Peripheral blood smear
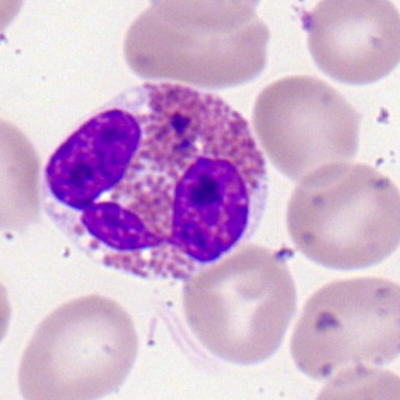 {"cell_type": "eosinophilic granulocyte"}